Bone marrow aspirate smear. Single-cell crop:
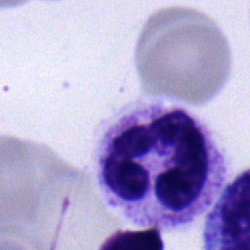
A segmented neutrophil.